Field centered on one cell · bone marrow aspirate smear
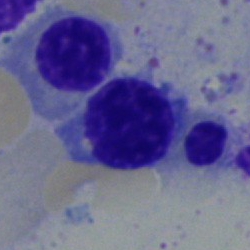

Erythroblast.